Bone marrow smear.
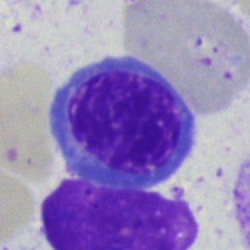

Q: What cell is this?
A: This is an erythroblast.